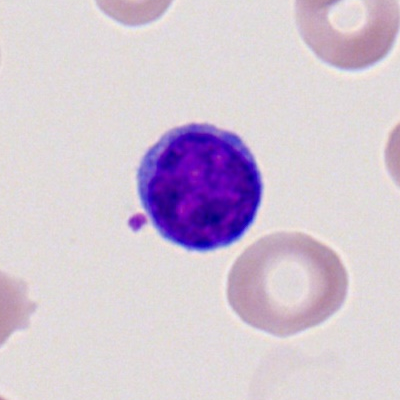{"cell_type": "typical lymphocyte", "lineage": "lymphoid"}